Bone marrow smear
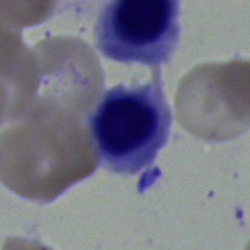 Morphology — nucleated red blood cell.